Bone marrow smear:
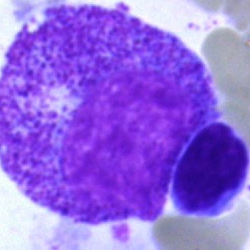
Q: Which cell type is shown here?
A: This is a myelocyte.